Bone marrow aspirate smear — 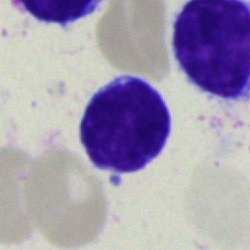A lymphocyte.